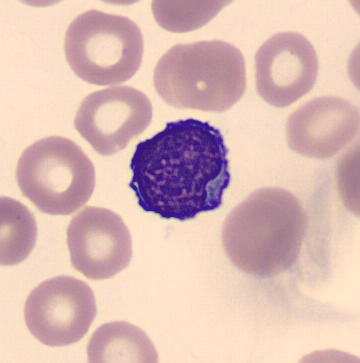 Image: Peripheral blood smear; single-cell crop. Impression → lymphocyte.